Bone marrow aspirate smear: 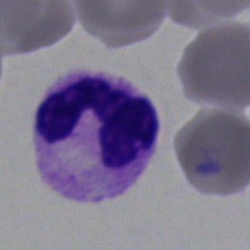The cell type is neutrophil (segmented).